Bone marrow smear. Single-cell crop. 250×250.
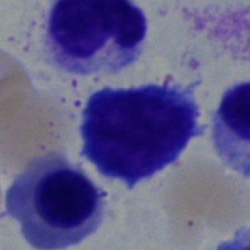

Q: What is shown here?
A: This is a normoblast.